Bone marrow smear
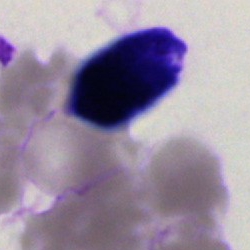Impression — artifact.